Bone marrow smear:
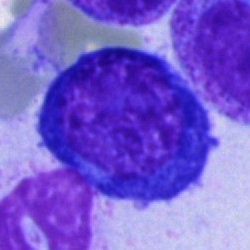
Q: What is shown here?
A: It is a normoblast.